Bone marrow aspirate smear — 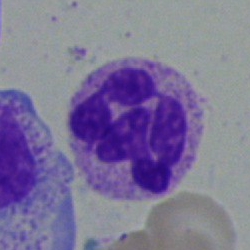
Morphological class — neutrophil (segmented).